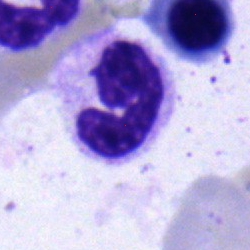The cell shown is a band-form neutrophil.